Bone marrow aspirate smear. May-Grünwald-Giemsa stain — 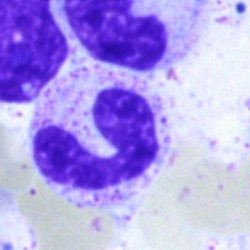

Q: What cell is this?
A: It is a band-form neutrophil.